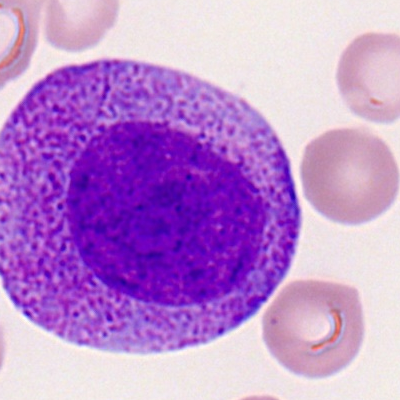
Showing a promyelocyte.